Field centered on one cell; bone marrow smear; MGG-stained — 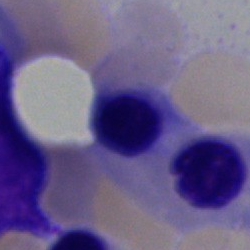Cell type: erythroblast.